Romanowsky stain. Cell of interest centered in the field. Peripheral blood smear.
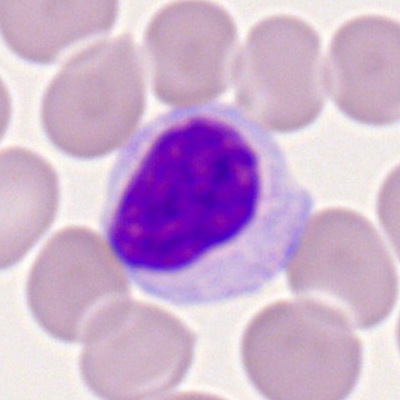
Showing a lymphocyte.